Cell of interest centered in the field · May-Grünwald-Giemsa/Pappenheim stain · bone marrow aspirate smear — 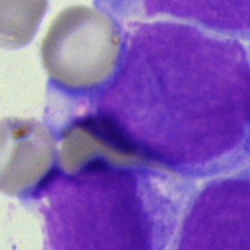

Specimen: bone marrow aspirate smear.
Classification: blast.